Bone marrow aspirate smear:
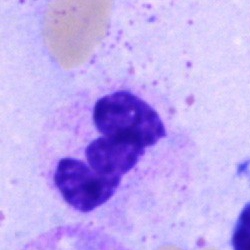 The cell shown is a segmented neutrophil.